250×250; bone marrow smear.
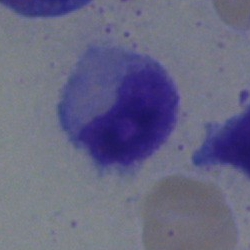 {"cell_type": "band-form neutrophil", "lineage": "myeloid"}